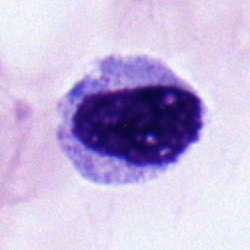
Morphology — myelocyte.